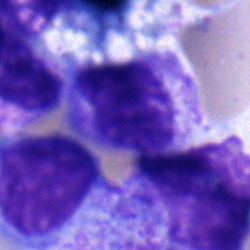

Showing a metamyelocyte.